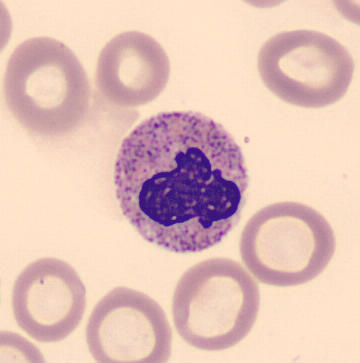

{"cell_type": "band-form neutrophil"} Peripheral blood film. Imaged on a CellaVision DM96 analyser.